MGG-stained · bone marrow aspirate smear · image size 250×250:
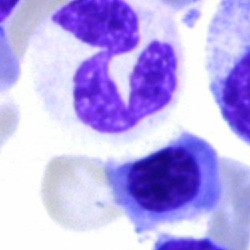

Showing a polymorphonuclear neutrophil.